Bone marrow aspirate smear · May-Grünwald-Giemsa/Pappenheim stain — 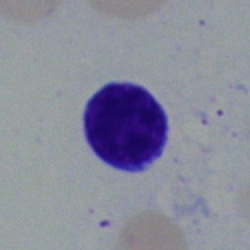
Q: Identify the cell.
A: Lymphocyte.